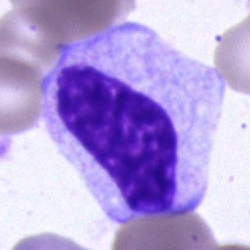

Specimen: bone marrow smear.
Morphological class: unidentifiable cell.